Bone marrow aspirate smear; brightfield microscopy, 40× oil immersion
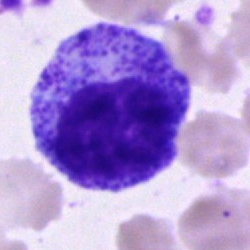Impression — progranulocyte.